Bone marrow aspirate smear · 250×250 — 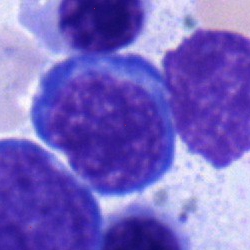
Nucleated red cell.